Bone marrow smear:
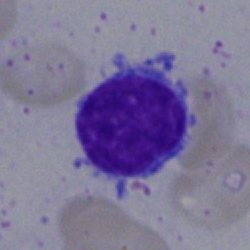

The morphological class is lymphocyte.